Bone marrow aspirate smear.
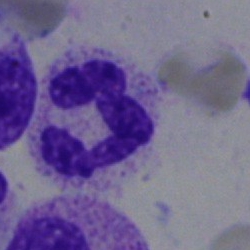
Specimen: bone marrow aspirate smear.
Cell type: segmented neutrophil.